Single-cell crop; bone marrow smear; Pappenheim-stained — 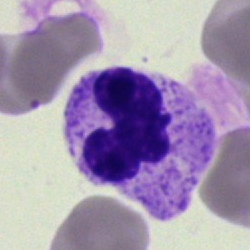

Morphology consistent with a segmented neutrophil.